250 by 250 pixels; bone marrow aspirate smear
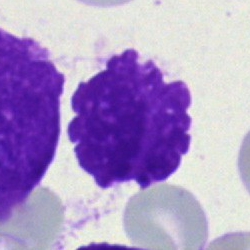
Impression — artefact.